Bone marrow smear. Field centered on one cell.
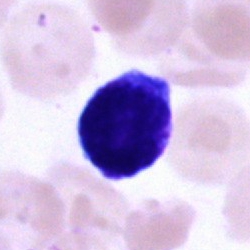
Q: Which cell type is shown here?
A: It is a lymphocyte.